Bone marrow smear
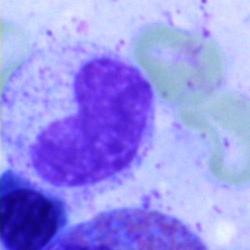
The morphological class is stab cell.